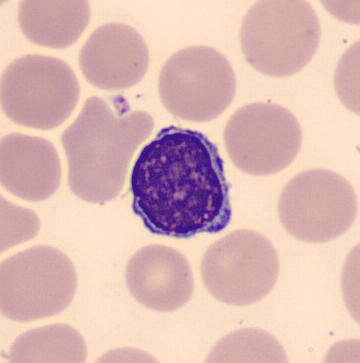

Q: Identify the cell.
A: It is a lymphocyte.